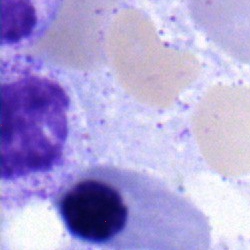

Q: Which cell type is shown here?
A: This is a myelocyte.